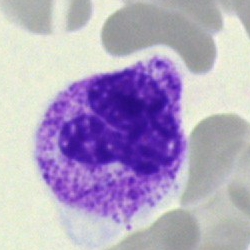
Morphological class = band-form neutrophil.